Bone marrow aspirate smear · image size 250×250: 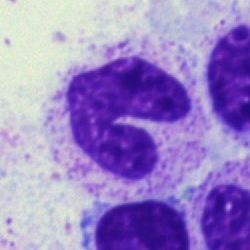Q: Which cell type is shown here?
A: Band-form neutrophil.